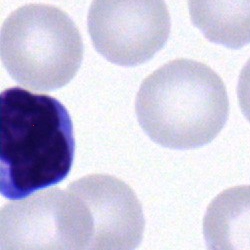
Showing a lymphocyte.